Bone marrow smear:
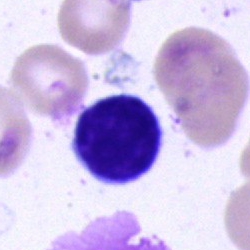 Q: What type of cell is this?
A: This is a lymphocyte.